Bone marrow smear.
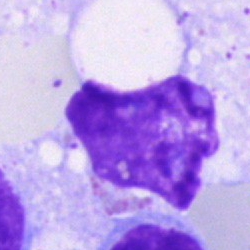
Specimen: bone marrow aspirate smear.
Cell type: artefact.